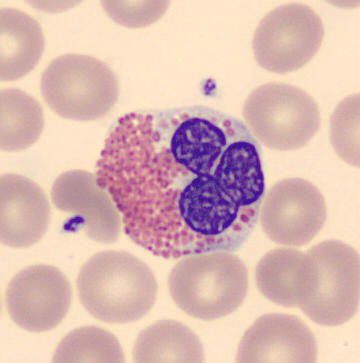 {"cell_type": "eosinophil"}

360×363 px. Peripheral blood smear.